Bone marrow smear
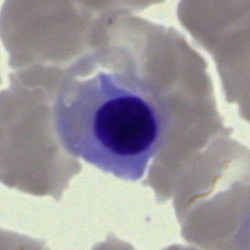 Showing a nucleated red blood cell.